40× objective, oil immersion. Image size 250×250. Bone marrow aspirate smear: 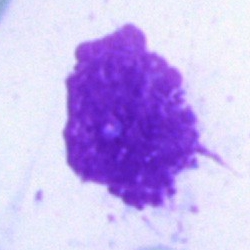 Cell at the center identified as an artifact.